40× objective, oil immersion; bone marrow aspirate smear:
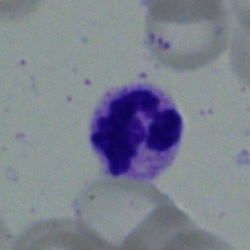
Q: Which cell type is shown here?
A: Polymorphonuclear neutrophil.